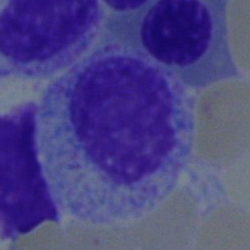

{"cell_type": "myelocyte"}